Single-cell crop. Bone marrow smear — 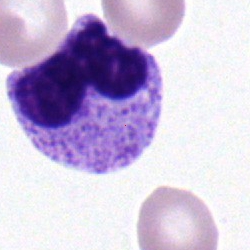Showing a band neutrophil.